Bone marrow aspirate smear · Pappenheim-stained · 40× objective, oil immersion:
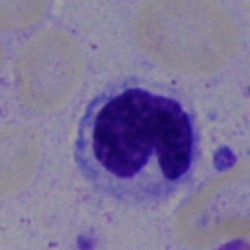
{"cell_type": "polymorphonuclear neutrophil"}